May-Grünwald-Giemsa/Pappenheim stain; bone marrow smear:
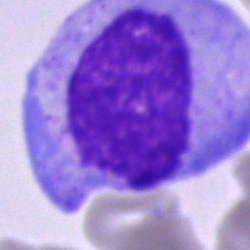

{"cell_type": "progranulocyte"}